Bone marrow smear:
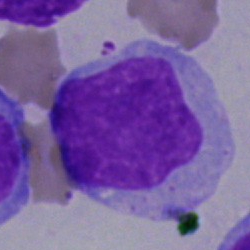

{"cell_type": "blast"}